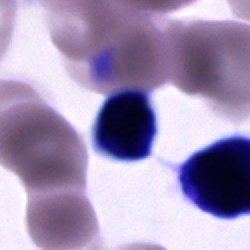

The cell type is unidentifiable cell.